Bone marrow smear: 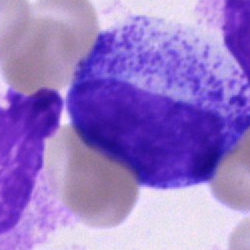 Impression → promyelocyte.